Bone marrow smear — 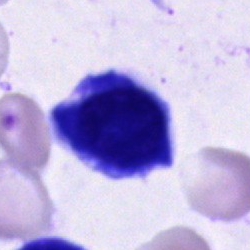{"cell_type": "unidentifiable cell"}